Bone marrow aspirate smear. Image size 250×250
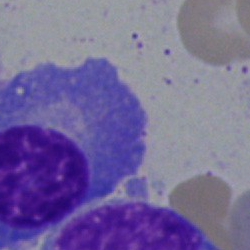 The cell shown is a plasmacyte.